40× oil immersion; bone marrow aspirate smear:
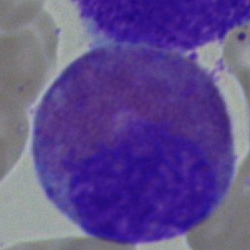Morphological class: eosinophil.